Bone marrow aspirate smear · brightfield, 40× oil-immersion objective · 250×250 — 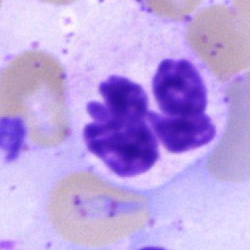
Morphology consistent with a polymorphonuclear neutrophil.